Bone marrow aspirate smear:
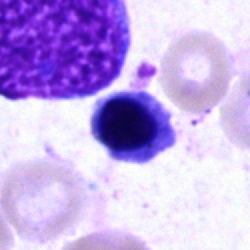Morphological class = nucleated red blood cell.